Bone marrow smear. May-Grünwald-Giemsa/Pappenheim stain
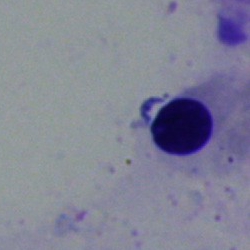 This is an erythroblast.